Bone marrow aspirate smear.
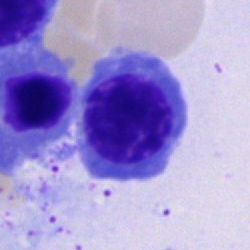

Cell: nucleated red cell.